Single-cell crop; bone marrow smear — 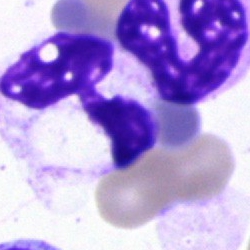
Cell = polymorphonuclear neutrophil.